Bone marrow aspirate smear. Pappenheim-stained. 40× objective, oil immersion
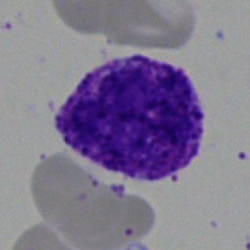 This is a basophil.